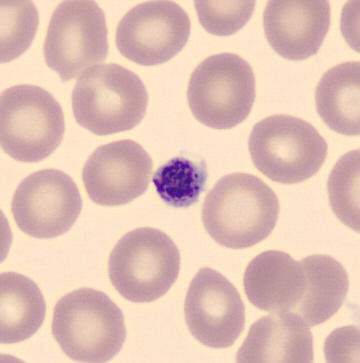 Specimen: peripheral blood smear.
Morphological class: platelet.